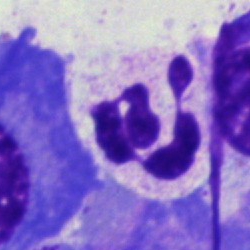Morphological class: polymorphonuclear neutrophil.